Bone marrow aspirate smear. Brightfield, 40× oil-immersion objective.
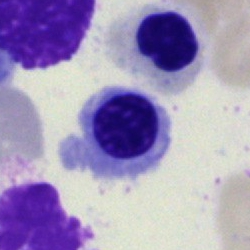 This is an erythroblast.